Bone marrow aspirate smear: 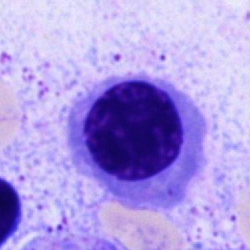Specimen: bone marrow smear.
Cell: nucleated red blood cell.